Single-cell crop. May-Grünwald-Giemsa stain. Bone marrow aspirate smear — 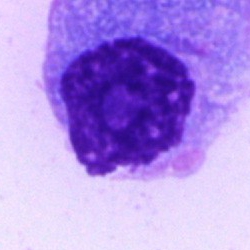 Impression → plasma cell.